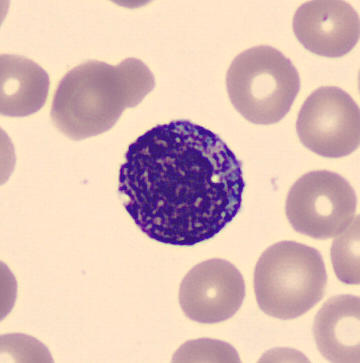 Automated cell imaging (CellaVision DM96) · May Grünwald-Giemsa stain · peripheral blood film.
Cell at the center identified as a myelocyte.